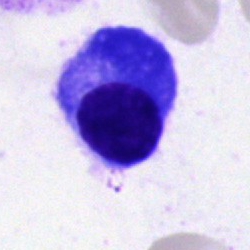Morphology → plasmacyte.